Bone marrow aspirate smear.
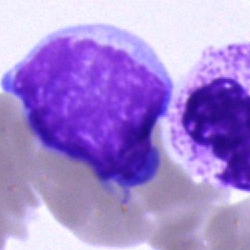
Impression → lymphocyte.